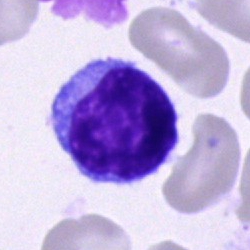 Cell: lymphocyte.